Automated cell imaging (CellaVision DM96) · May-Grünwald-Giemsa-stained · peripheral blood smear.
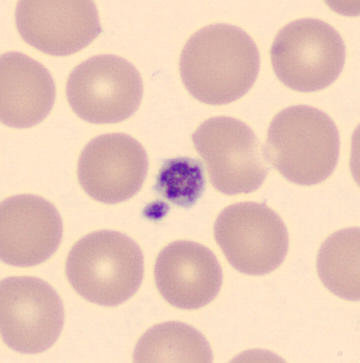
Classification — thrombocyte.